May-Grünwald-Giemsa/Pappenheim stain · bone marrow smear — 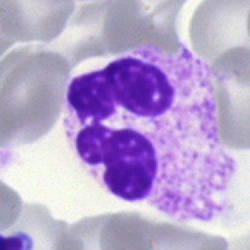 Showing a segmented neutrophil.